40× objective, oil immersion · May-Grünwald-Giemsa stain · bone marrow smear: 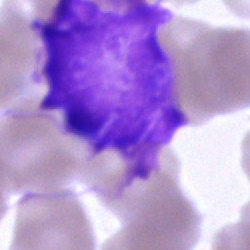Morphology → artefact.